Bone marrow smear
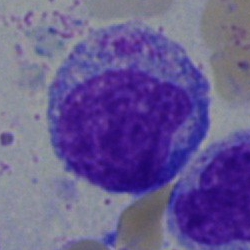{"cell_type": "myelocyte", "lineage": "myeloid"}